Bone marrow smear: 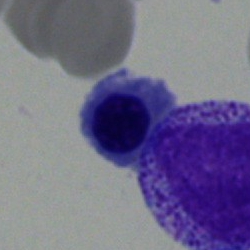 Impression — erythroblast.